250×250 · bone marrow smear · MGG-stained
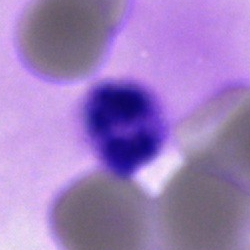 The cell is polymorphonuclear neutrophil.